250×250 px; bone marrow aspirate smear.
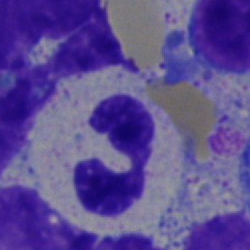
Neutrophil (segmented).